Bone marrow smear:
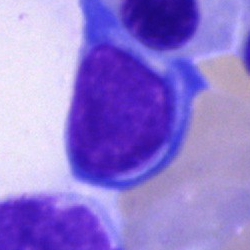 Cell: lymphocyte.